Peripheral blood smear
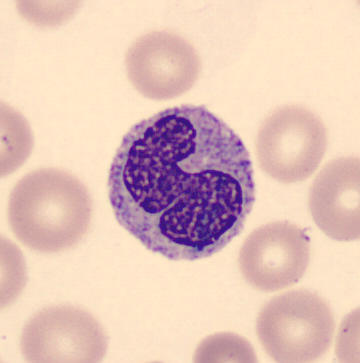

Identified as a monocyte.